Bone marrow smear:
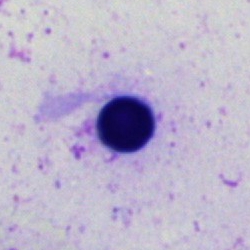
Morphological class = erythroblast.